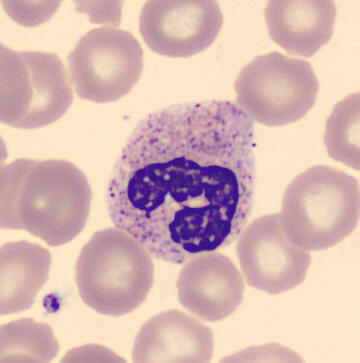

The morphological class is segmented neutrophil.